Bone marrow smear
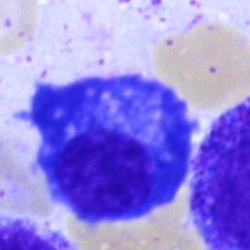Morphology consistent with a plasma cell.